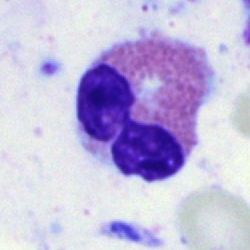Morphology → eosinophil.